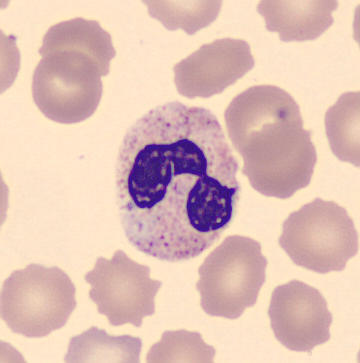

Peripheral blood smear.

The morphological class is polymorphonuclear neutrophil.